Peripheral blood smear — 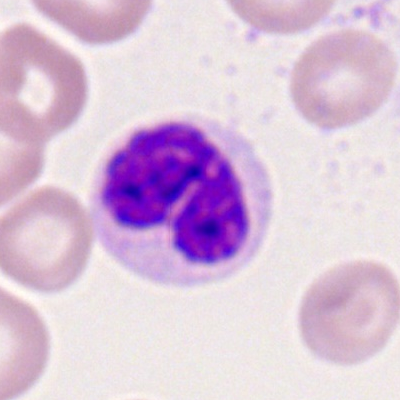 A polymorphonuclear neutrophil.